Bone marrow smear:
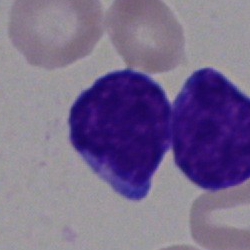The classification is blast cell.